Bone marrow smear:
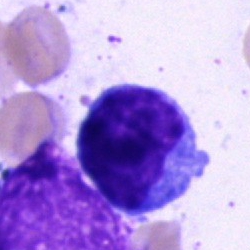The cell shown is a lymphocyte.